Bone marrow smear — 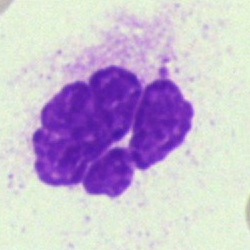

Cell — artifact.